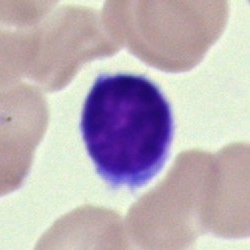
Morphology — lymphocyte.